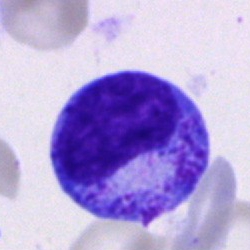

Single-cell crop from a bone marrow smear: progranulocyte.